Bone marrow aspirate smear: 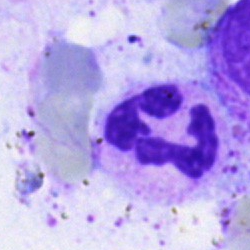

Q: What is the morphological classification of this cell?
A: Neutrophil (segmented).